Bone marrow smear. May-Grünwald-Giemsa/Pappenheim stain.
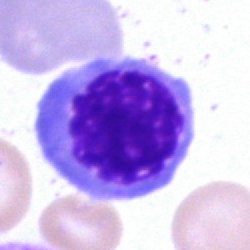Specimen: bone marrow smear.
Morphological class: nucleated red cell.
Lineage: erythroid.